Bone marrow smear.
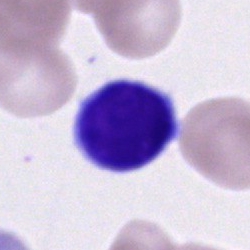Morphology consistent with a lymphocyte.